Bone marrow smear:
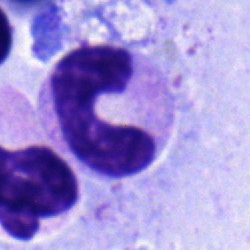Morphological class: band-form neutrophil.